Field centered on one cell · bone marrow smear:
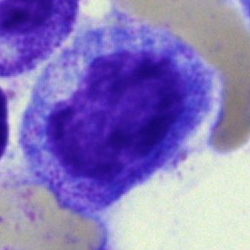 Morphology → promyelocyte.